Bone marrow aspirate smear:
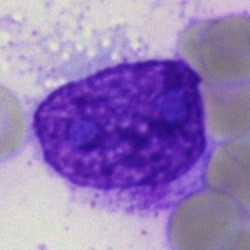 The cell shown is an artefact.